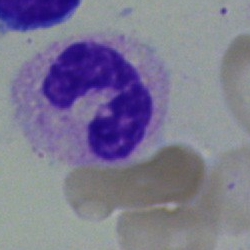 Q: What type of cell is this?
A: It is a neutrophil (segmented).